May-Grünwald-Giemsa/Pappenheim stain; field centered on one cell; bone marrow smear:
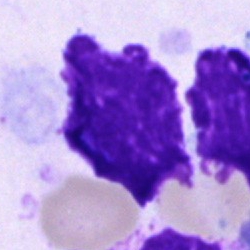 Q: What is shown here?
A: This is an artifact.